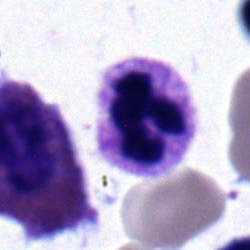
Cell type = segmented neutrophil.